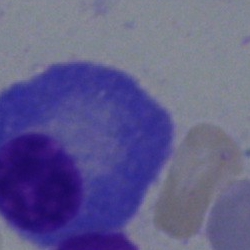

Bone marrow aspirate smear, cell at the center — plasmacyte.